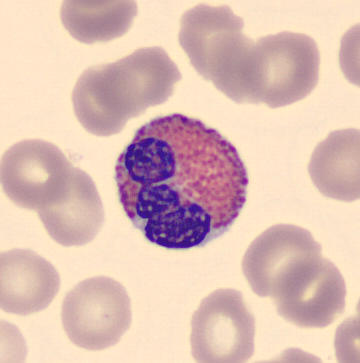Image: Peripheral blood film. Morphological class: eosinophil.